Cell of interest centered in the field · 40× oil immersion · bone marrow aspirate smear: 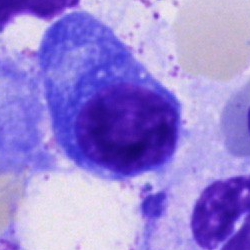The morphological class is plasma cell.